Bone marrow aspirate smear.
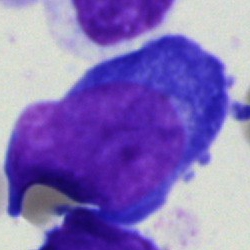

Specimen: bone marrow smear.
Cell type: proerythroblast.
Lineage: erythroid.